Bone marrow smear
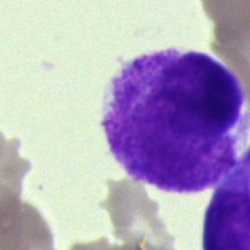

Q: What is the morphological classification of this cell?
A: A blast.